Romanowsky stain. Peripheral blood film.
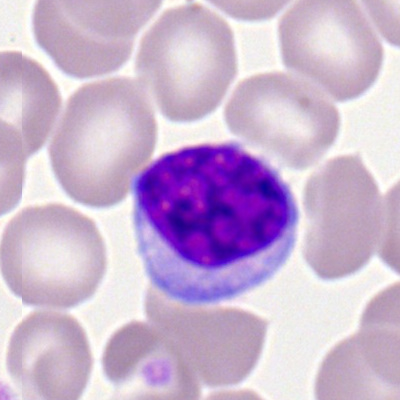 Morphological class = typical lymphocyte.